Bone marrow smear.
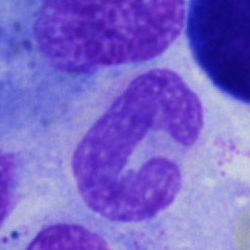Specimen: bone marrow aspirate smear.
Cell type: neutrophil (band).
Lineage: myeloid.